Bone marrow smear
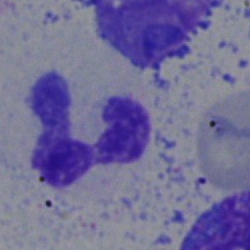

Segmented neutrophil.